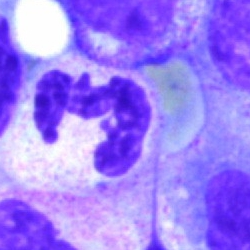Bone marrow smear showing a neutrophil (segmented).